Bone marrow smear
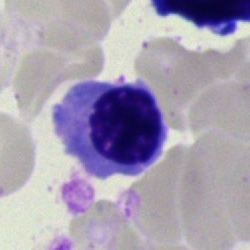 Morphology — erythroblast.